Bone marrow aspirate smear — 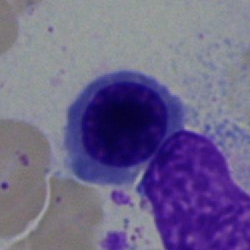
Q: Identify the cell.
A: This is a nucleated red blood cell.